Bone marrow aspirate smear
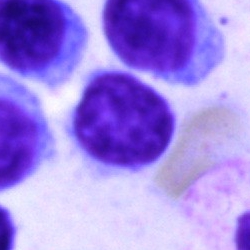

Lymphocyte.